Bone marrow smear; May-Grünwald-Giemsa/Pappenheim stain.
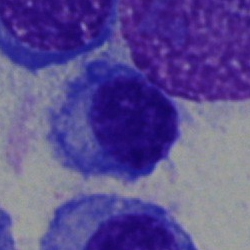
Specimen: bone marrow smear.
Cell: plasmacyte.